Bone marrow aspirate smear:
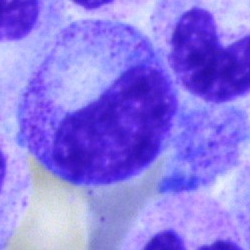{"cell_type": "promyelocyte", "lineage": "myeloid"}